Peripheral blood film — 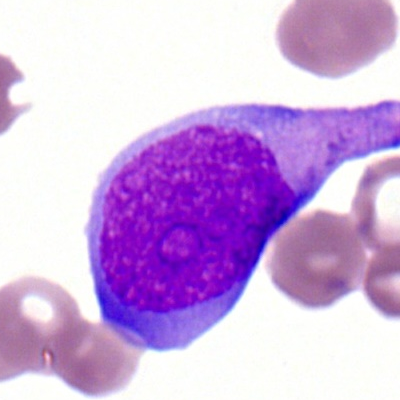 Cell at the center identified as a myeloid blast.